Bone marrow aspirate smear
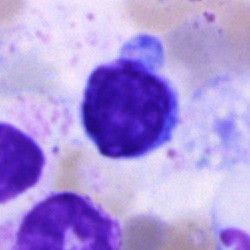
Q: What is the morphological classification of this cell?
A: Lymphocyte.